Romanowsky stain. Peripheral blood smear: 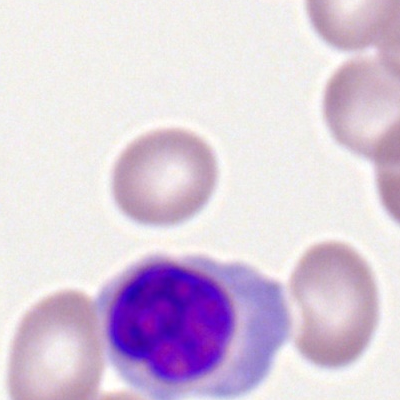Classification — lymphocyte.